Peripheral blood smear:
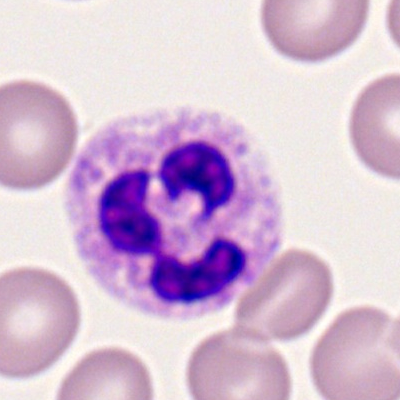 {"cell_type": "neutrophil (segmented)"}